Peripheral blood film. Automated cell imaging (CellaVision DM96). May-Grünwald-Giemsa-stained — 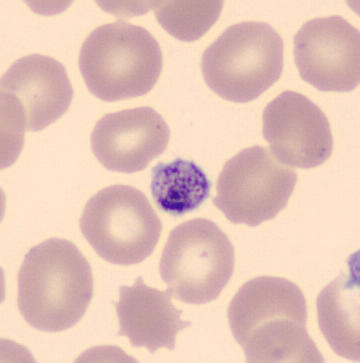

Q: What is this?
A: Platelet (thrombocyte).